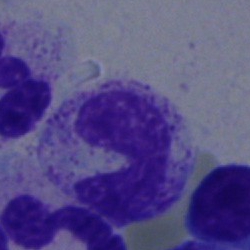
Q: What cell is this?
A: Segmented neutrophil.